Brightfield microscopy, 40× oil immersion; May-Grünwald-Giemsa/Pappenheim stain; bone marrow smear — 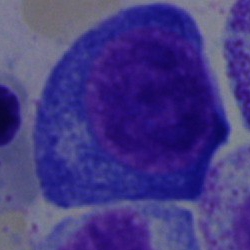
Cell at the center identified as a proerythroblast.